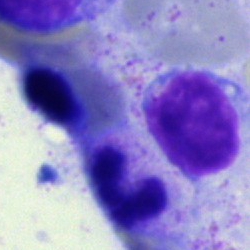
The morphological class is lymphocyte.